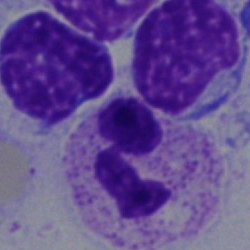
Morphology — segmented neutrophil.